Pappenheim-stained. 40× objective, oil immersion. Bone marrow smear — 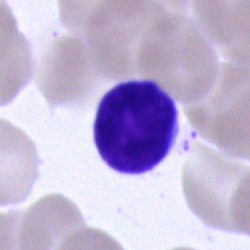 Q: Which cell type is shown here?
A: This is a lymphocyte.